Bone marrow aspirate smear; image size 250×250
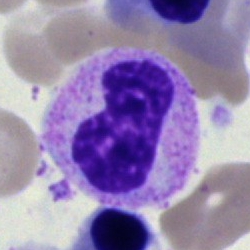Q: Which cell type is shown here?
A: It is a metamyelocyte.